Bone marrow aspirate smear
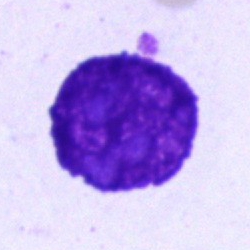Cell type — artifact.